Brightfield, 40× oil-immersion objective. Pappenheim-stained. Bone marrow aspirate smear.
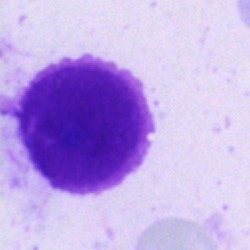
The cell shown is an artifact.